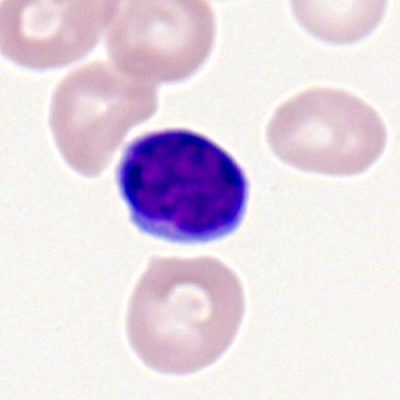 Impression — typical lymphocyte.